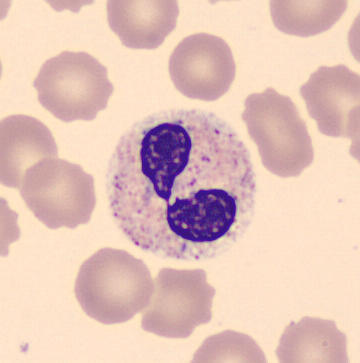 Cell at the center identified as a neutrophil (segmented). Field centered on one cell. Peripheral blood film.